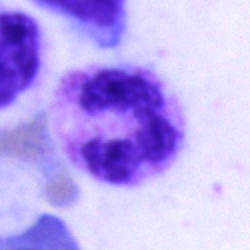

Specimen: bone marrow smear.
Classification: neutrophil (segmented).
Lineage: myeloid.